40× oil immersion. Bone marrow smear — 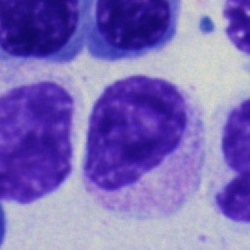 A myelocyte.